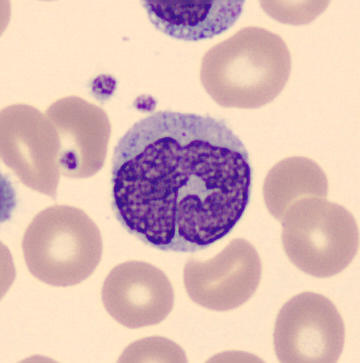The morphological class is monocyte.